Bone marrow aspirate smear: 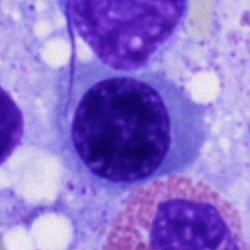
Blast.